Bone marrow aspirate smear: 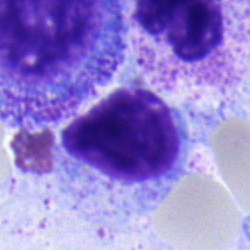

Impression — lymphocyte.